Bone marrow aspirate smear
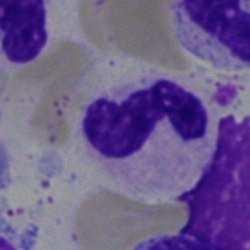
Cell type = neutrophil (segmented).